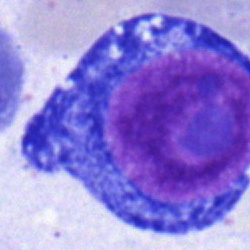Pronormoblast.